Cropped around one cell. Bone marrow aspirate smear. Image size 250×250.
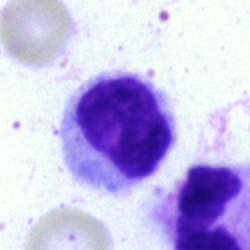
This is a monocyte.